Bone marrow smear; 250 by 250 pixels
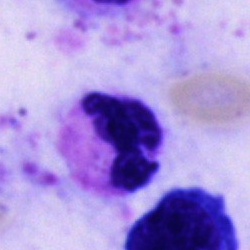The classification is neutrophil (segmented).